Bone marrow aspirate smear: 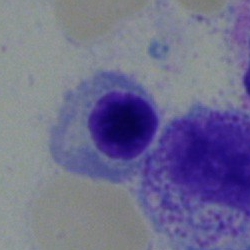
Q: Which cell type is shown here?
A: It is a nucleated red blood cell.